Single-cell crop · peripheral blood smear: 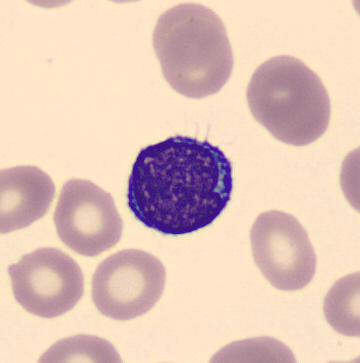

{"cell_type": "lymphocyte", "lineage": "lymphoid"}